Brightfield microscopy, 40× oil immersion; bone marrow aspirate smear
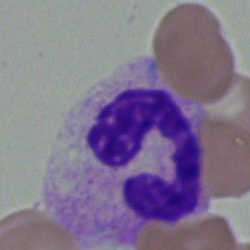
Cell — segmented neutrophil.